MGG-stained · bone marrow smear.
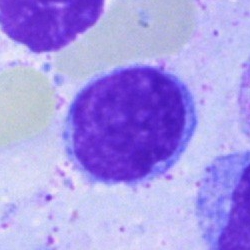A lymphocyte.